Peripheral blood smear
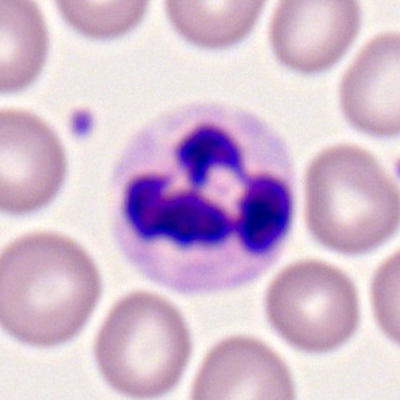

Cell = polymorphonuclear neutrophil.